Bone marrow aspirate smear:
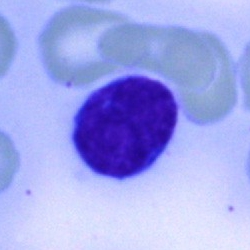 Cell — lymphocyte.